Bone marrow aspirate smear. MGG-stained — 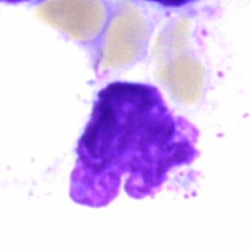 Cell — artifact.